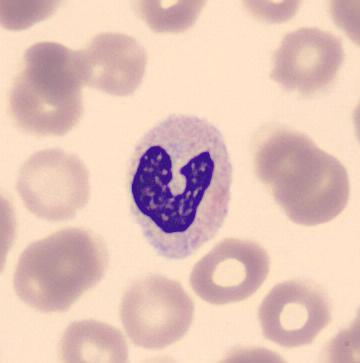 Showing a neutrophil (band).